Bone marrow smear:
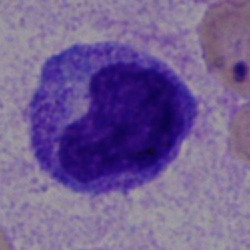
Morphology — myelocyte.